Bone marrow smear: 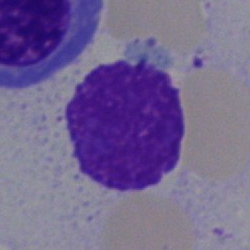 Morphology → artifact.